Bone marrow smear
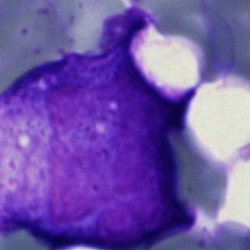 Cell = blast.